May-Grünwald-Giemsa stain. Bone marrow aspirate smear — 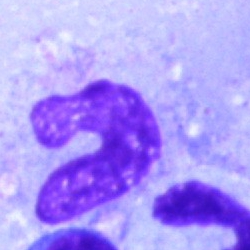The cell shown is an artefact.